100× oil immersion; peripheral blood smear; cropped around one cell:
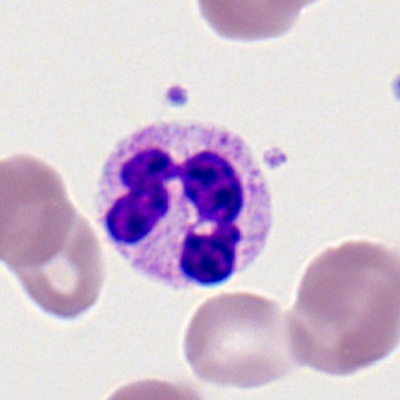 Cell type: segmented neutrophil.